Cropped around one cell; 250×250 px; bone marrow aspirate smear:
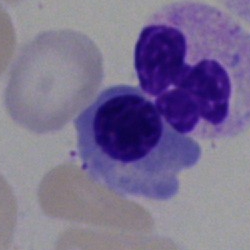An erythroblast.